Bone marrow aspirate smear. 250×250
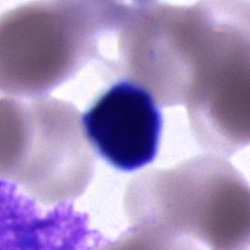
Morphological class = unidentifiable cell.